Peripheral blood film; Romanowsky-type stain.
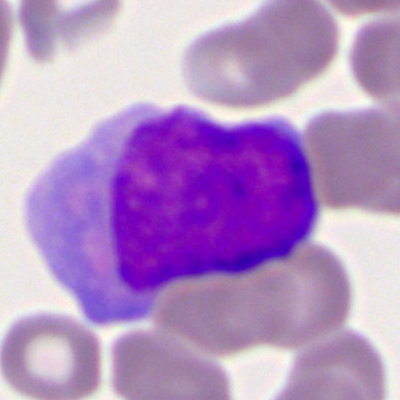
Classification = myeloid blast.